Bone marrow aspirate smear:
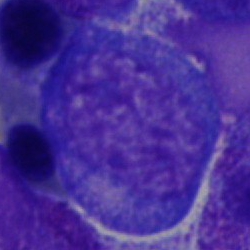Cell: promyelocyte.